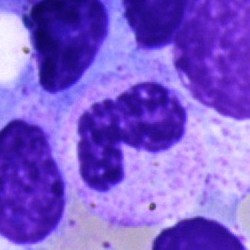 {"cell_type": "neutrophil (band)", "lineage": "myeloid"}